Bone marrow aspirate smear. 40× oil immersion.
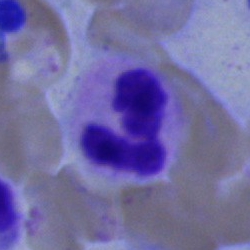 Impression — segmented neutrophil.